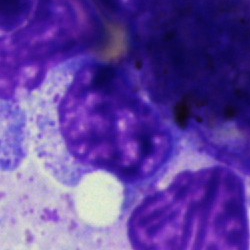
Artefact.